Bone marrow smear:
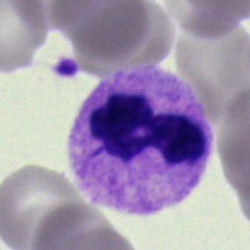The cell shown is a neutrophil (segmented).